360 by 363 pixels; peripheral blood film; CellaVision DM96 digital cell image: 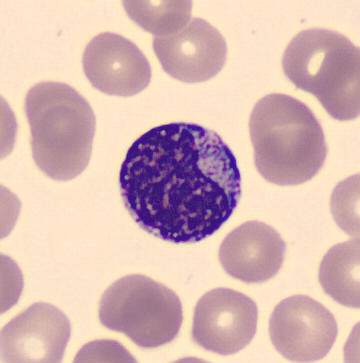

Specimen: peripheral blood smear.
Classification: myelocyte.